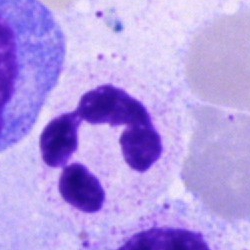

Morphological class — neutrophil (segmented).